Bone marrow smear: 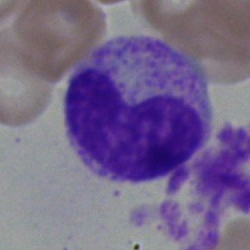 Impression → metamyelocyte.